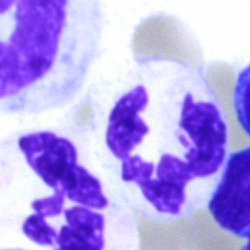The cell is artefact.